Bone marrow smear.
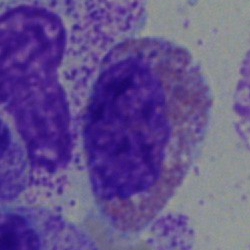
Specimen: bone marrow smear.
Classification: eosinophilic granulocyte.
Lineage: myeloid.